Bone marrow smear.
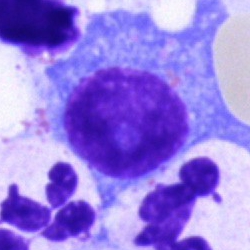 A plasma cell.